Bone marrow smear; 40× oil immersion; field centered on one cell
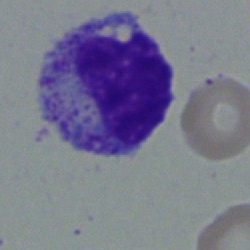 Q: Which cell type is shown here?
A: It is a myelocyte.